Bone marrow smear.
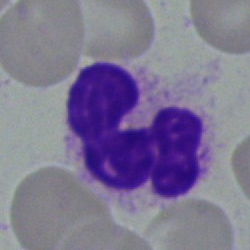
Polymorphonuclear neutrophil.